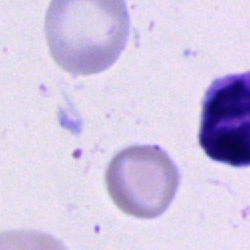
Single-cell crop from a bone marrow smear: artefact.